Bone marrow smear · cell of interest centered in the field
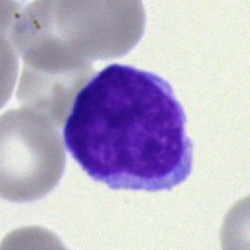
Q: What is the morphological classification of this cell?
A: This is a lymphocyte.